Image size 250×250 · bone marrow aspirate smear · May-Grünwald-Giemsa stain.
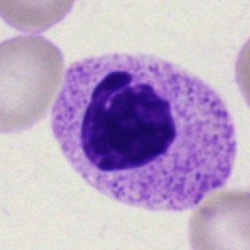 Q: What cell is this?
A: A segmented neutrophil.